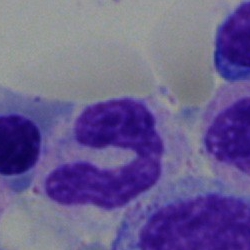 Bone marrow smear showing a band-form neutrophil.